Bone marrow smear — 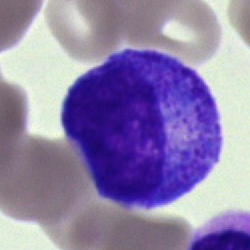Q: Identify the cell.
A: It is a progranulocyte.